Cropped around one cell. Bone marrow aspirate smear. 40× oil immersion:
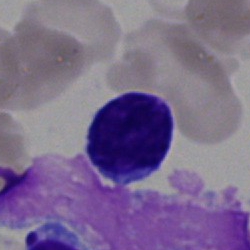
Specimen: bone marrow smear.
Morphological class: lymphocyte.
Lineage: lymphoid.